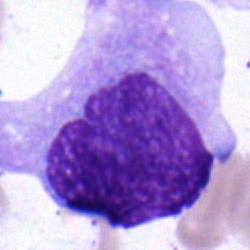
This is a monocyte.